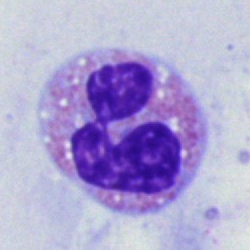 Q: Identify the cell.
A: It is an eosinophil.